Bone marrow smear
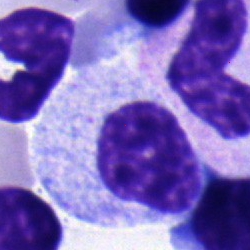 Myelocyte.